Cell of interest centered in the field · bone marrow smear · 250×250 px — 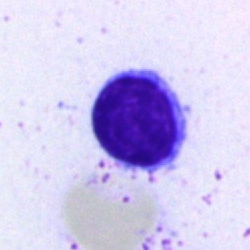The classification is lymphocyte.